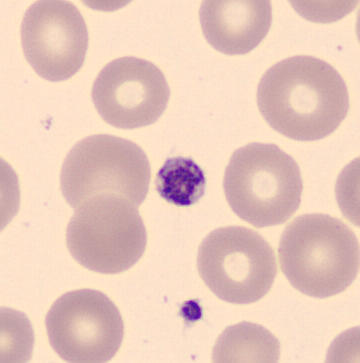
Acquisition: Peripheral blood film.
Classification = platelet.